Bone marrow smear:
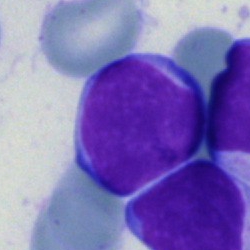Impression — lymphocyte.